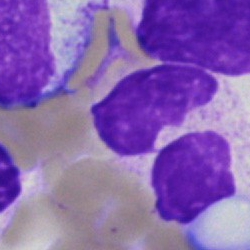Q: What is shown here?
A: It is an artifact.